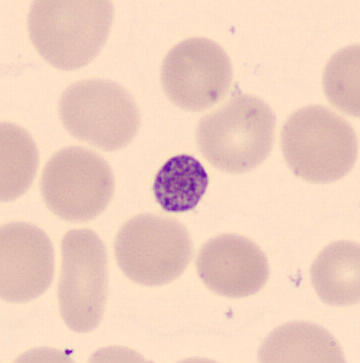Acquisition: CellaVision DM96 digital cell image. Peripheral blood film.
The cell type is platelet.